Bone marrow smear · May-Grünwald-Giemsa/Pappenheim stain · 250×250 px — 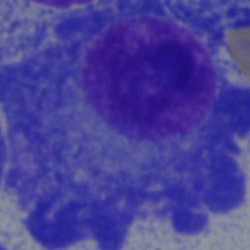

A plasma cell.